250×250 px. Pappenheim-stained. Bone marrow smear
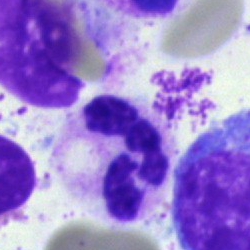 The cell shown is a polymorphonuclear neutrophil.